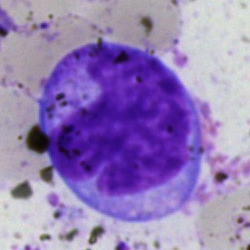

Impression → monocyte.